250×250 · bone marrow aspirate smear — 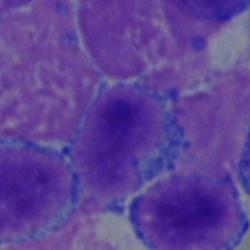

Cell type = lymphocyte.